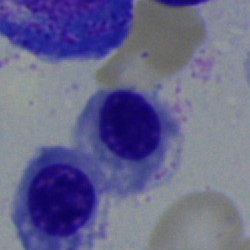

The classification is erythroblast.